Bone marrow smear — 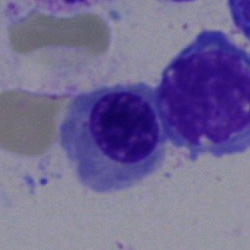Showing a nucleated red cell.